Romanowsky-type stain. Single-cell crop. Peripheral blood film.
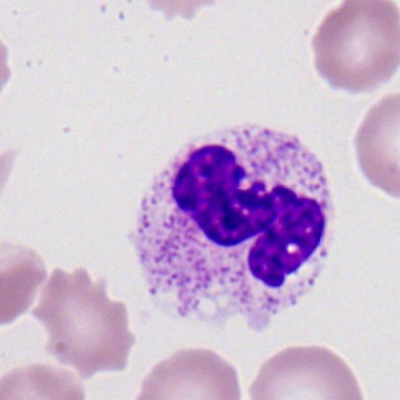 Specimen: peripheral blood film.
Classification: neutrophil (segmented).
Lineage: myeloid.